Pappenheim-stained; bone marrow smear — 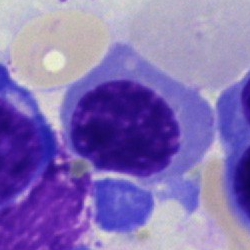This is a nucleated red cell.